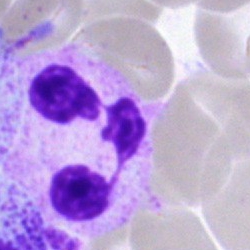

Impression — segmented neutrophil.